May-Grünwald-Giemsa/Pappenheim stain · bone marrow aspirate smear.
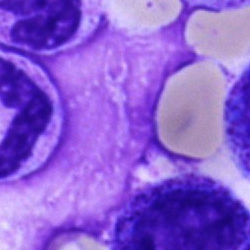Cell type: artifact.